Bone marrow smear.
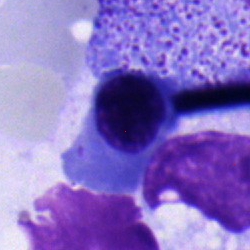 Morphology — nucleated red cell.